250 by 250 pixels. Bone marrow smear. Cropped around one cell: 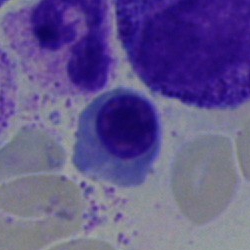 Specimen: bone marrow aspirate smear.
Morphological class: normoblast.
Lineage: erythroid.